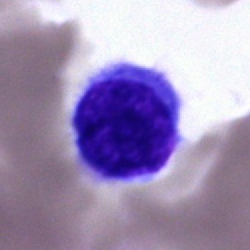

Impression — lymphocyte.